Bone marrow smear:
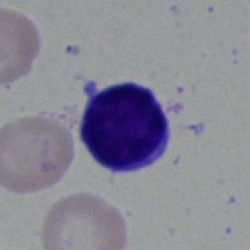Q: What is shown here?
A: A lymphocyte.